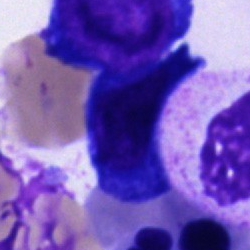Q: What type of cell is this?
A: An unidentifiable cell.